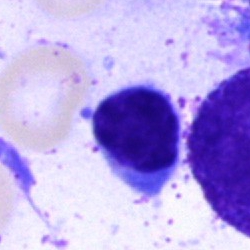

Q: What is the morphological classification of this cell?
A: Lymphocyte.